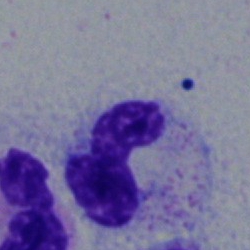
Showing a stab cell.